Bone marrow aspirate smear:
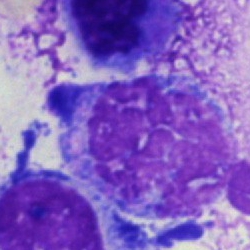

Morphology → artefact.